Bone marrow aspirate smear; field centered on one cell:
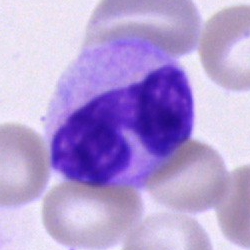 Morphological class — neutrophil (band).